Bone marrow smear; 250 by 250 pixels — 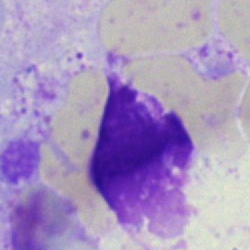Morphology — artifact.